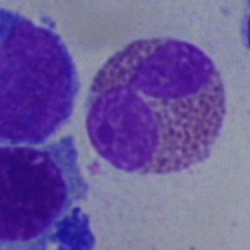The cell shown is an eosinophilic granulocyte.